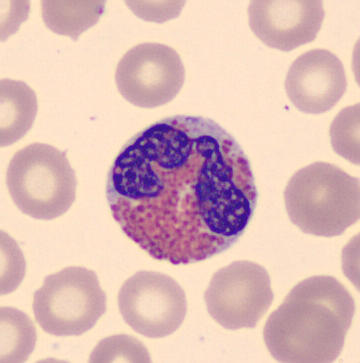

Q: What is this?
A: An eosinophil.